Peripheral blood film.
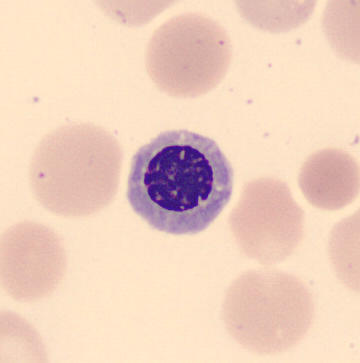Classification = nucleated red cell.